Bone marrow smear.
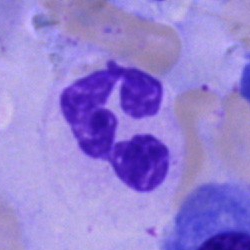

Classification — segmented neutrophil.